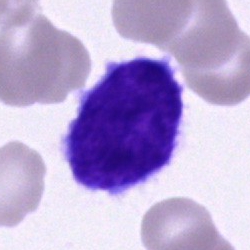
Classification: lymphocyte.